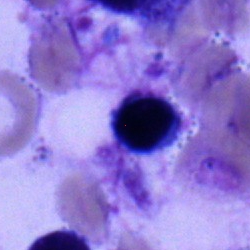 The classification is lymphocyte.